Image size 250×250; bone marrow aspirate smear: 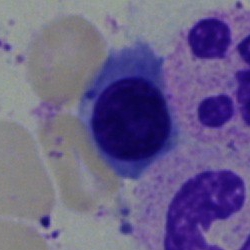

Cell = nucleated red cell.